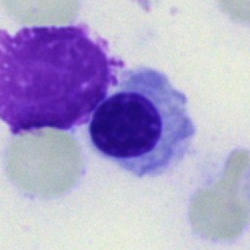 Bone marrow smear showing a nucleated red cell.